Cropped around one cell. Bone marrow aspirate smear. May-Grünwald-Giemsa/Pappenheim stain: 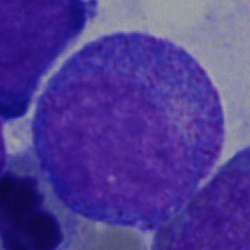 Cell at the center identified as a promyelocyte.